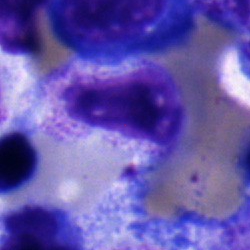 Q: What type of cell is this?
A: Neutrophil (band).